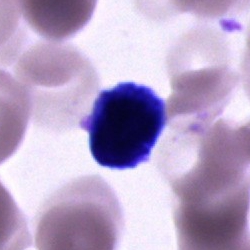Q: What is shown here?
A: This is an unidentifiable cell.